Peripheral blood smear
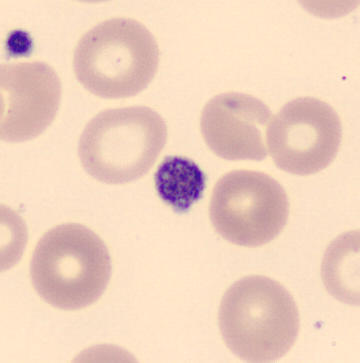 Specimen: peripheral blood film.
Cell type: platelet (thrombocyte).